Bone marrow smear.
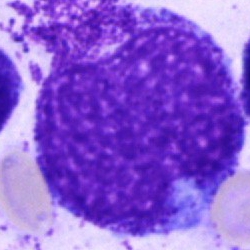 Morphological class — artefact.